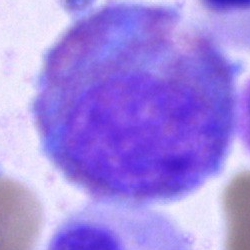

Specimen: bone marrow smear.
Morphological class: eosinophil.